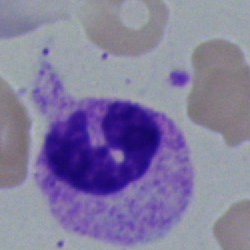Specimen: bone marrow smear.
Morphological class: segmented neutrophil.
Lineage: myeloid.